Bone marrow aspirate smear — 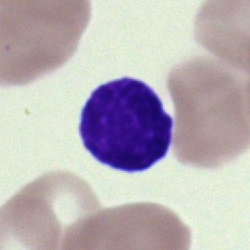 {"cell_type": "unidentifiable cell"}